Brightfield microscopy, 40× oil immersion; MGG-stained; bone marrow smear
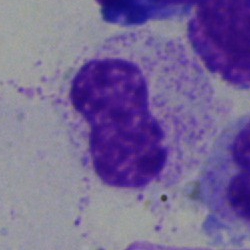
Specimen: bone marrow smear.
Cell: metamyelocyte.
Lineage: myeloid.